Bone marrow smear — 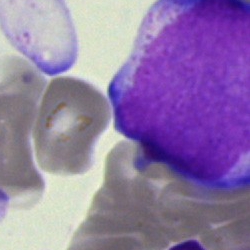Q: What is the morphological classification of this cell?
A: This is a blast.